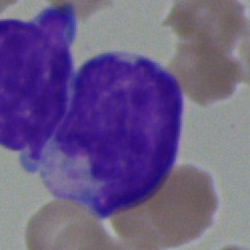
Cell type = blast cell.